Peripheral blood smear.
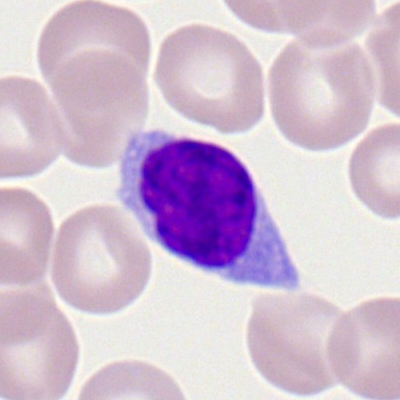The cell type is typical lymphocyte.